Bone marrow smear; brightfield, 40× oil-immersion objective: 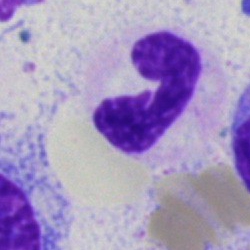
Specimen: bone marrow smear.
Cell: neutrophil (segmented).
Lineage: myeloid.